Bone marrow smear:
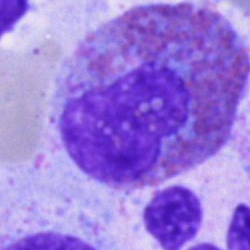 Specimen: bone marrow aspirate smear.
Cell type: eosinophilic granulocyte.
Lineage: myeloid.